Single-cell crop · brightfield, 40× oil-immersion objective · bone marrow aspirate smear.
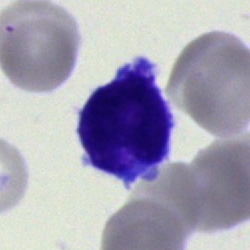Q: What type of cell is this?
A: It is a blast.